250 by 250 pixels. Cell of interest centered in the field. Bone marrow aspirate smear — 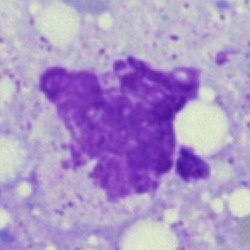
Impression → artifact.